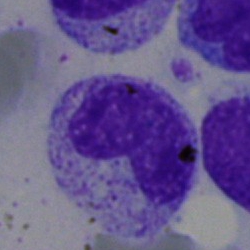 Specimen: bone marrow aspirate smear.
Morphological class: stab cell.
Lineage: myeloid.